Bone marrow smear — 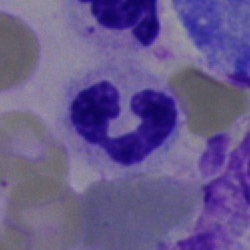

Showing a neutrophil (segmented).